Bone marrow aspirate smear.
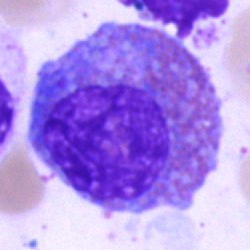

Q: What type of cell is this?
A: This is an eosinophil.